Bone marrow smear · MGG-stained
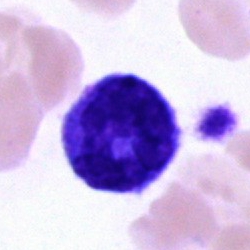

{"cell_type": "monocyte", "lineage": "myeloid"}